Peripheral blood film. 400 by 400 pixels. Romanowsky-stained: 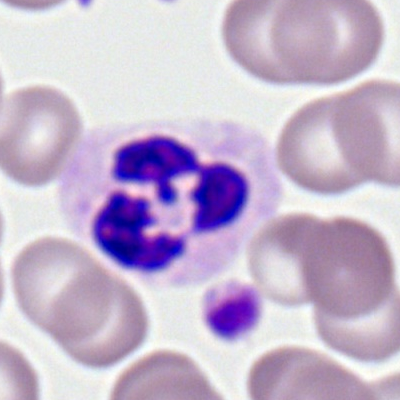

Impression → neutrophil (segmented).